Image size 250×250 · bone marrow aspirate smear — 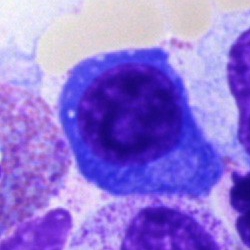

A plasmacyte.